Bone marrow smear; May-Grünwald-Giemsa/Pappenheim stain; brightfield microscopy, 40× oil immersion:
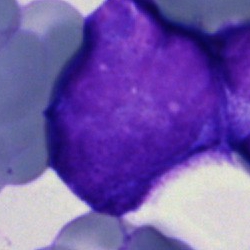Morphological class = blast cell.